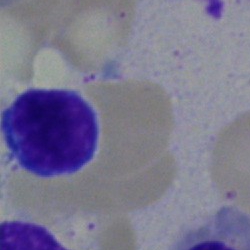 Impression → lymphocyte.